Bone marrow aspirate smear: 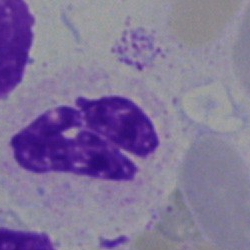Specimen: bone marrow smear.
Cell type: neutrophil (segmented).